Bone marrow aspirate smear · single-cell crop · brightfield, 40× oil-immersion objective.
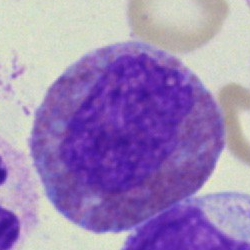 Morphology → eosinophilic granulocyte.